250×250 px. Bone marrow aspirate smear:
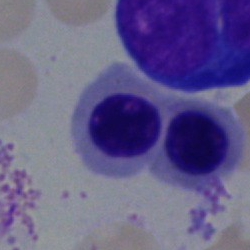Classification: nucleated red blood cell.